Bone marrow smear; May-Grünwald-Giemsa/Pappenheim stain; 250×250 px:
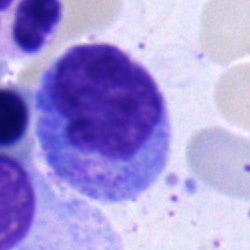 Morphological class — progranulocyte.